Bone marrow smear.
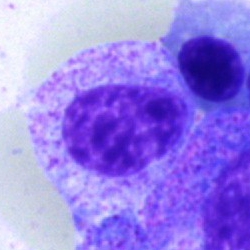
Morphological class = myelocyte.